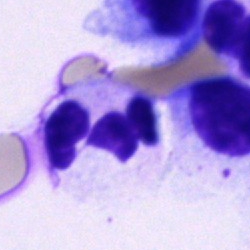

Morphology — polymorphonuclear neutrophil.